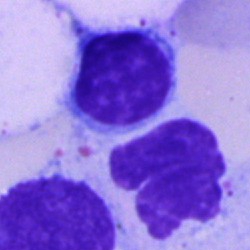 The cell type is lymphocyte.